Bone marrow smear. 250×250 — 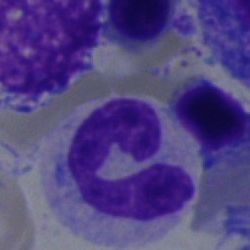 Showing a polymorphonuclear neutrophil.